250×250 px; bone marrow smear
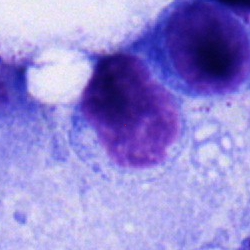
The classification is lymphocyte.